Bone marrow smear: 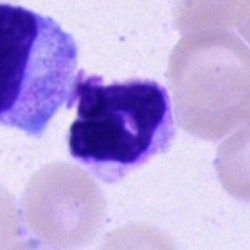 Specimen: bone marrow smear.
Cell: segmented neutrophil.